Bone marrow smear.
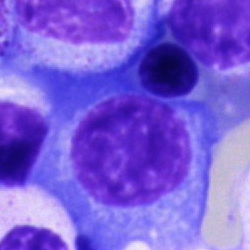

Specimen: bone marrow aspirate smear.
Morphological class: plasma cell.